250 by 250 pixels; bone marrow aspirate smear.
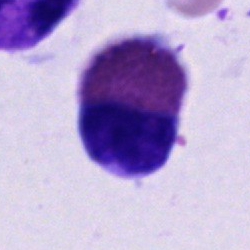
Showing an eosinophil.